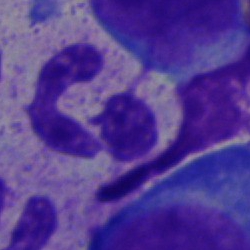

Specimen: bone marrow aspirate smear.
Morphological class: segmented neutrophil.
Lineage: myeloid.